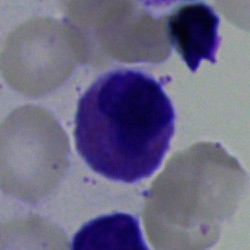
Impression → lymphocyte.